Bone marrow aspirate smear:
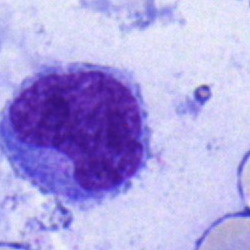
Impression — monocyte.